Cell of interest centered in the field · bone marrow aspirate smear: 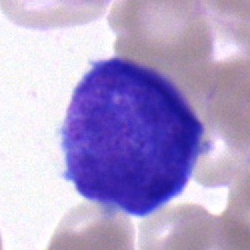

Q: Which cell type is shown here?
A: This is a blast.